Image size 250×250 · bone marrow smear · 40× objective, oil immersion — 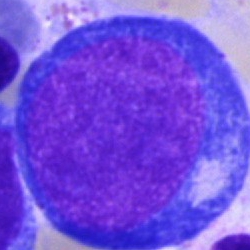
Specimen: bone marrow aspirate smear.
Morphological class: proerythroblast.